Bone marrow smear: 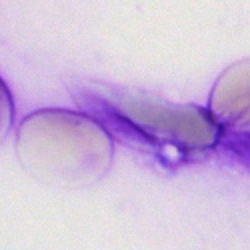 Showing an artefact.